Bone marrow smear.
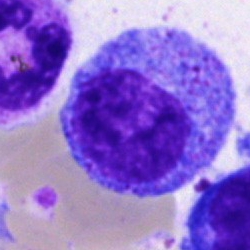 Morphology — progranulocyte.